Bone marrow aspirate smear.
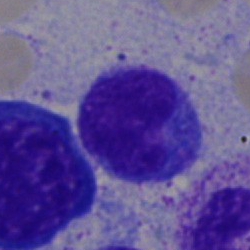The cell shown is a lymphocyte.